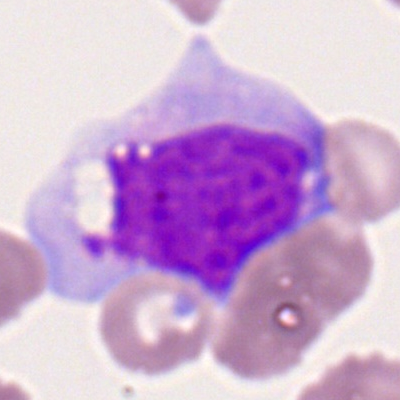

{"cell_type": "monocyte"}